Bone marrow smear; image size 250×250: 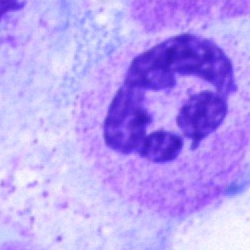

Specimen: bone marrow aspirate smear.
Cell: polymorphonuclear neutrophil.